Bone marrow aspirate smear:
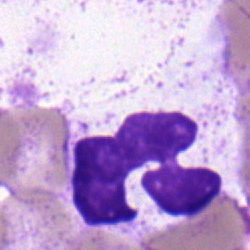
A polymorphonuclear neutrophil.